Bone marrow aspirate smear; Pappenheim-stained.
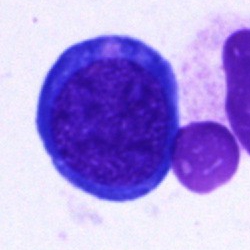 {"cell_type": "nucleated red blood cell"}